Bone marrow aspirate smear: 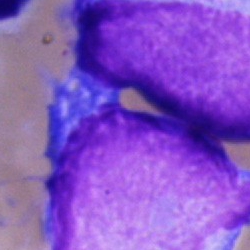 This is a blast cell.